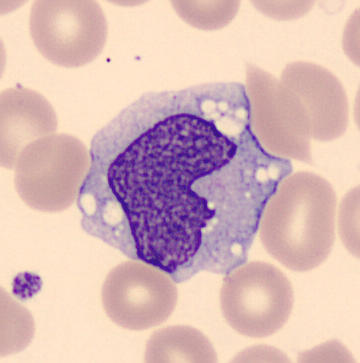Field centered on one cell; peripheral blood smear.

{"cell_type": "monocyte"}